Bone marrow smear:
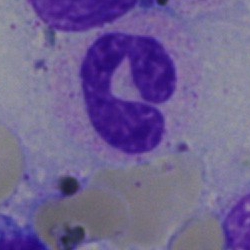 Showing a segmented neutrophil.